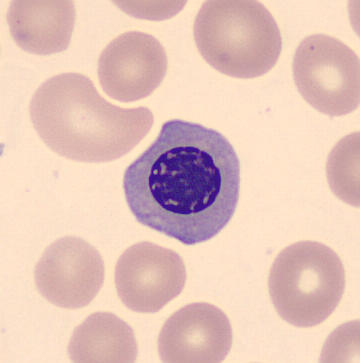 Specimen: peripheral blood smear.
Cell type: erythroblast.